Bone marrow aspirate smear.
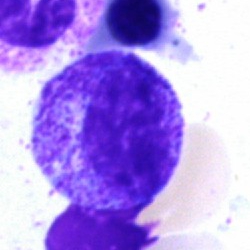Morphology — progranulocyte.